Bone marrow smear. May-Grünwald-Giemsa stain
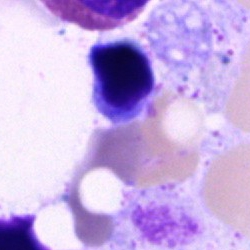

Specimen: bone marrow aspirate smear.
Cell type: artifact.